Bone marrow smear · field centered on one cell: 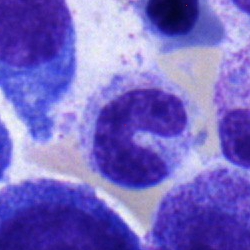

Classification — band-form neutrophil.